Bone marrow smear — 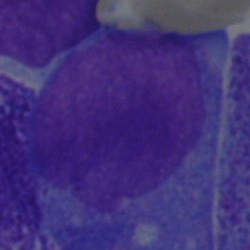

Q: Identify the cell.
A: A blast cell.